Peripheral blood film
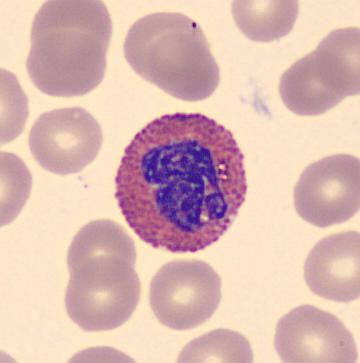

Morphological class: eosinophil.